May-Grünwald-Giemsa/Pappenheim stain · 250×250 · bone marrow smear
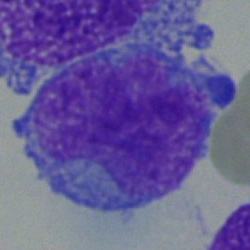Q: What is shown here?
A: Blast cell.